Bone marrow smear: 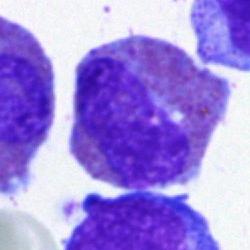Q: What cell is this?
A: Eosinophil.